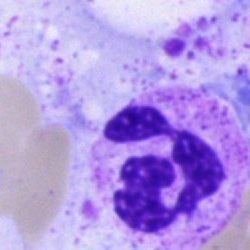 Q: Identify the cell.
A: This is a neutrophil (segmented).